Bone marrow aspirate smear. Brightfield microscopy, 40× oil immersion
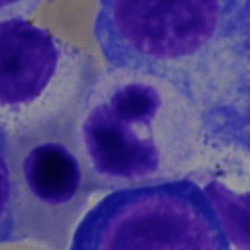 Q: Identify the cell.
A: Polymorphonuclear neutrophil.